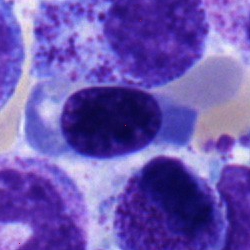Q: Which cell type is shown here?
A: Erythroblast.